May-Grünwald-Giemsa/Pappenheim stain; bone marrow aspirate smear; 40× oil immersion:
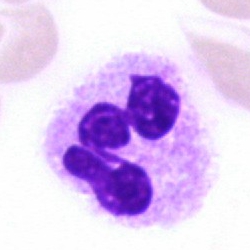 Impression → segmented neutrophil.